Bone marrow smear: 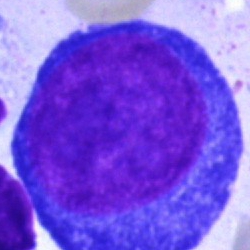 Morphological class = pronormoblast.